Peripheral blood film:
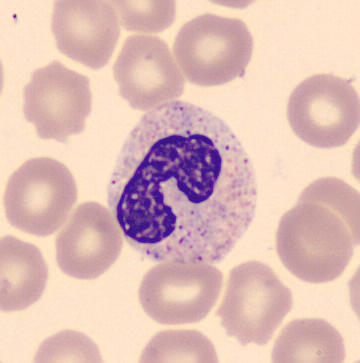 Showing a stab cell.